Bone marrow smear:
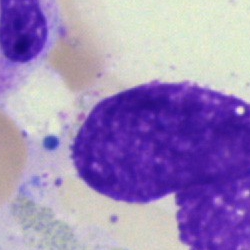 Morphological class — artifact.